Peripheral blood smear:
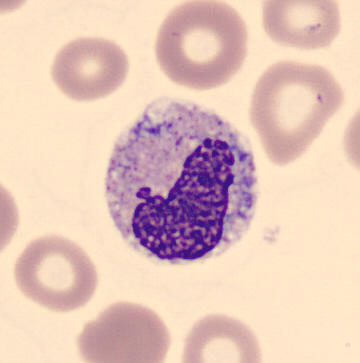 Specimen: peripheral blood film.
Cell type: metamyelocyte.
Lineage: myeloid.